Bone marrow aspirate smear.
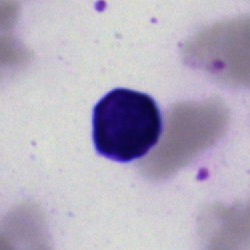

The morphological class is artefact.